Bone marrow aspirate smear. Brightfield microscopy, 40× oil immersion — 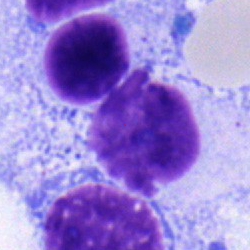

Morphology consistent with a lymphocyte.